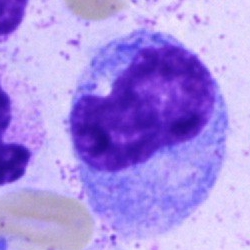A monocyte.